40× oil immersion. Bone marrow smear:
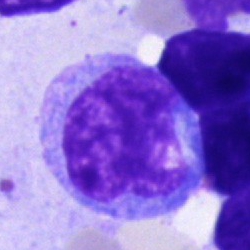Morphological class: monocyte.